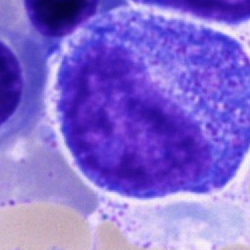Q: What is the morphological classification of this cell?
A: Promyelocyte.